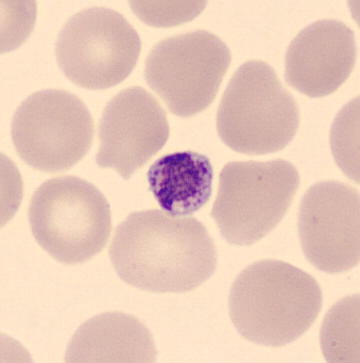Morphological class: thrombocyte.
Peripheral blood film.